Bone marrow smear — 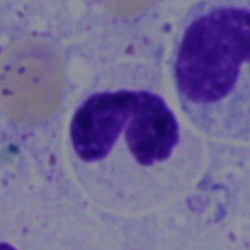 Morphology consistent with a neutrophil (segmented).